Cropped around one cell; 40× oil immersion; bone marrow aspirate smear:
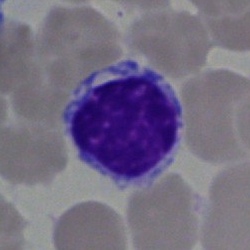

Morphology → lymphocyte.